250×250 · bone marrow smear:
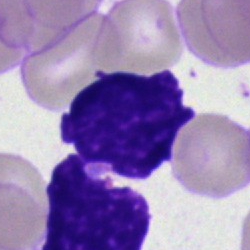

Morphology consistent with an artifact.